Bone marrow smear — 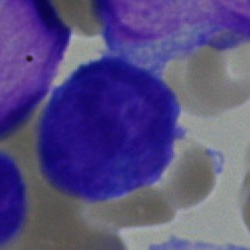Specimen: bone marrow aspirate smear.
Cell type: blast.